Bone marrow aspirate smear.
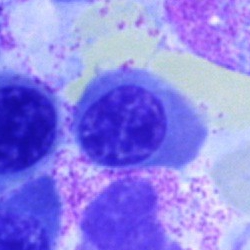
Showing a normoblast.